Brightfield microscopy, 40× oil immersion. Bone marrow aspirate smear — 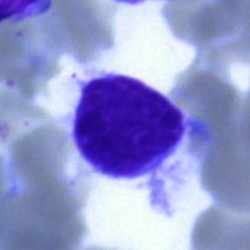
Q: Which cell type is shown here?
A: Lymphocyte.